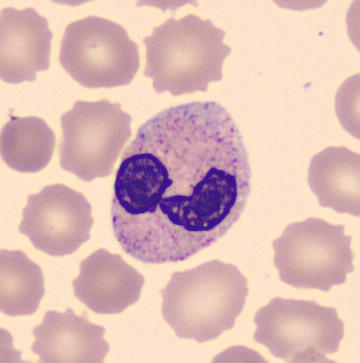Specimen: peripheral blood smear.
Cell: segmented neutrophil.
Image: 360×363 px.